Bone marrow smear — 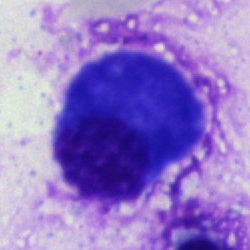
Showing a plasma cell.